Bone marrow smear
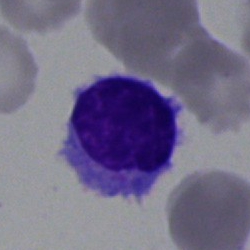

This is a lymphocyte.